Brightfield microscopy, 40× oil immersion. Bone marrow smear — 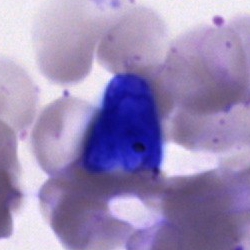

An artifact.